Bone marrow smear
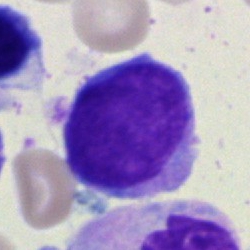 Blast cell.